Cropped around one cell; bone marrow smear; 40× oil immersion: 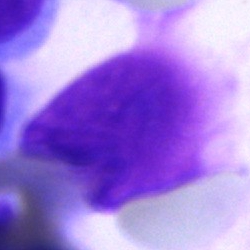

Artefact.